Bone marrow aspirate smear — 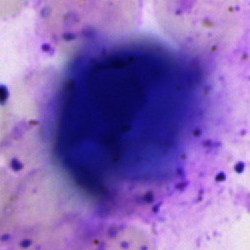
Cell type: artefact.